Bone marrow aspirate smear — 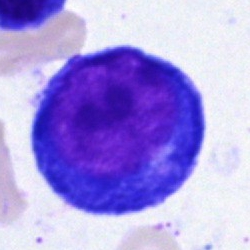 Specimen: bone marrow smear.
Classification: erythroblast.
Lineage: erythroid.